Bone marrow aspirate smear: 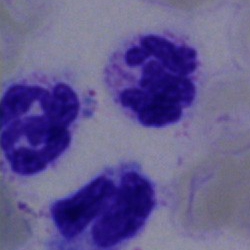
The cell type is neutrophil (segmented).